Bone marrow smear · 250 by 250 pixels — 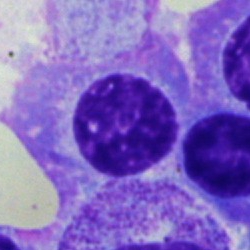

Specimen: bone marrow smear.
Classification: plasmacyte.
Lineage: lymphoid.